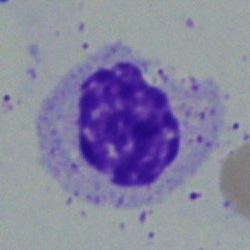Cell at the center identified as a myelocyte.